Field centered on one cell. Brightfield, 100× oil-immersion objective. Peripheral blood smear — 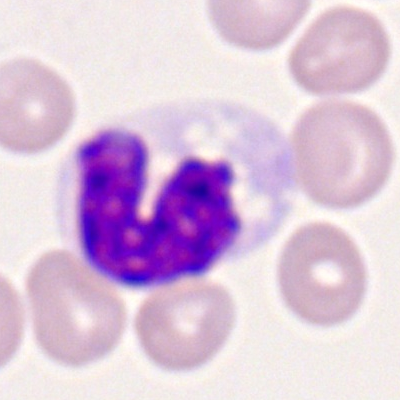
Specimen: peripheral blood smear.
Morphological class: monocyte.